Bone marrow aspirate smear. Field centered on one cell
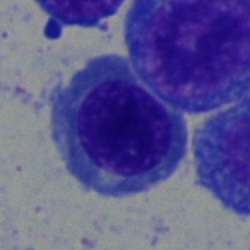

Morphology → nucleated red blood cell.